Bone marrow aspirate smear; brightfield, 40× oil-immersion objective.
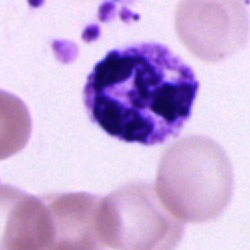

Specimen: bone marrow smear.
Classification: polymorphonuclear neutrophil.
Lineage: myeloid.